Bone marrow smear; single-cell crop; 250 by 250 pixels:
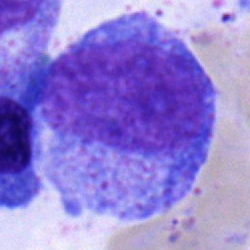 Showing a promyelocyte.